Bone marrow smear — 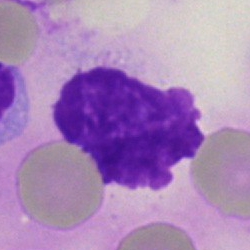
Morphology → artifact.